Cropped around one cell. Bone marrow smear:
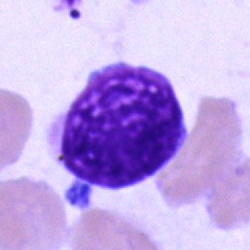 {"cell_type": "artefact"}